Bone marrow smear: 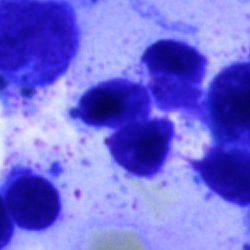
The classification is artefact.